Bone marrow smear; 250×250.
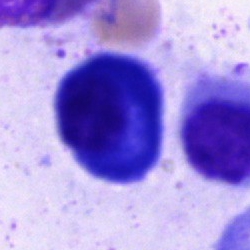
Q: What is the morphological classification of this cell?
A: Plasma cell.